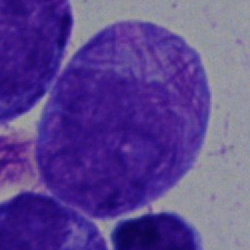
Bone marrow smear showing a faggot cell.